Bone marrow aspirate smear.
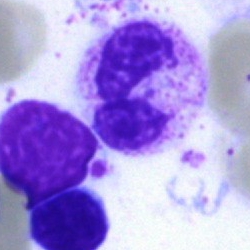 Neutrophil (segmented).